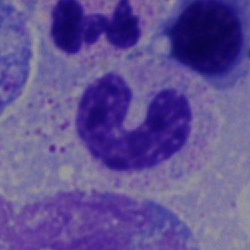

Impression → band neutrophil.